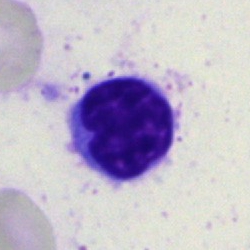

Morphology → neutrophil (segmented).